Bone marrow smear. 40× oil immersion — 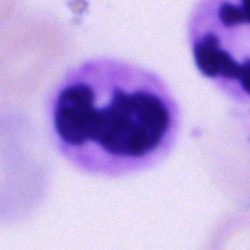This is a polymorphonuclear neutrophil.